Bone marrow aspirate smear.
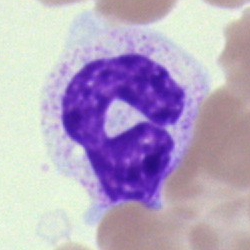 The cell shown is a segmented neutrophil.